May-Grünwald-Giemsa stain. 40× objective, oil immersion. Bone marrow smear: 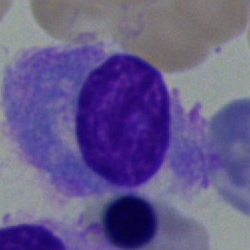Morphological class — plasmacyte.